Bone marrow aspirate smear · MGG-stained · 250 by 250 pixels
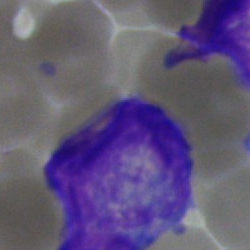
Q: Identify the cell.
A: Blast.